Image size 400×400; peripheral blood smear
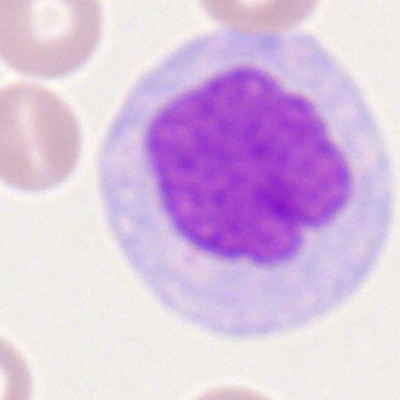
Monocyte.